40× objective, oil immersion · bone marrow smear · Pappenheim-stained — 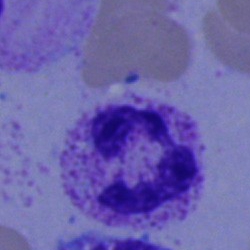
Showing a segmented neutrophil.